May-Grünwald-Giemsa stain; bone marrow aspirate smear: 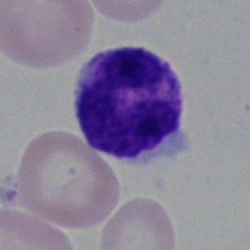
Specimen: bone marrow smear.
Classification: segmented neutrophil.